Bone marrow aspirate smear · cell of interest centered in the field · brightfield, 40× oil-immersion objective — 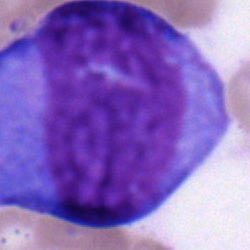 Q: Identify the cell.
A: It is a blast.